Single-cell crop. Peripheral blood film. 100× oil immersion
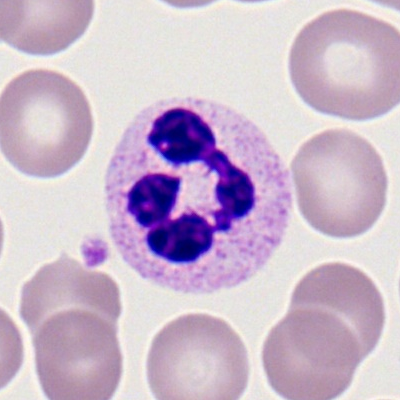
Q: What is shown here?
A: A segmented neutrophil.